Peripheral blood smear.
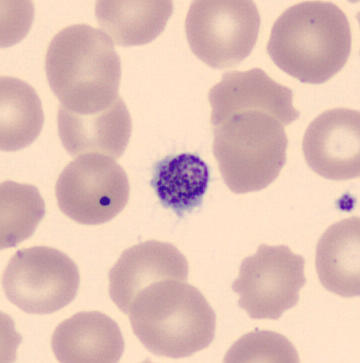
Classification: platelet.